Cropped around one cell. Brightfield, 40× oil-immersion objective. Bone marrow smear.
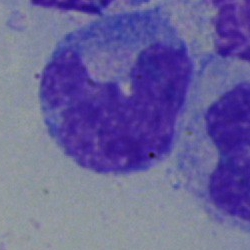
Morphological class — monocyte.